Bone marrow smear; 250×250; May-Grünwald-Giemsa/Pappenheim stain
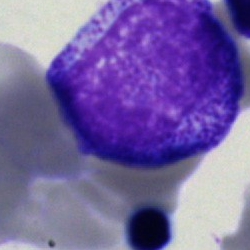 The morphological class is progranulocyte.